Bone marrow smear. Field centered on one cell: 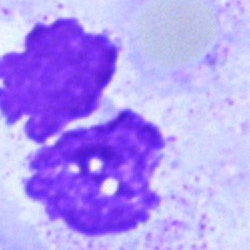The classification is artifact.